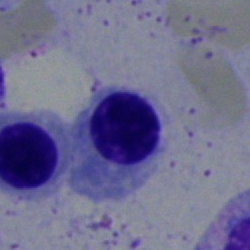
Cell type = nucleated red cell.